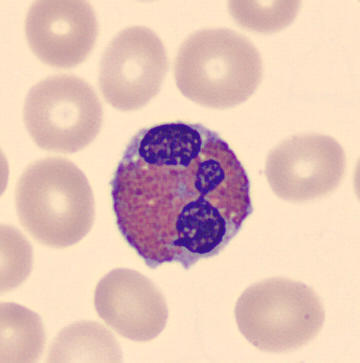
Cell at the center identified as an eosinophil.